Bone marrow smear:
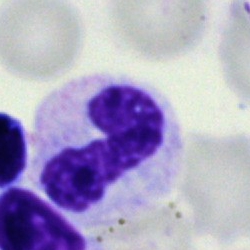
The cell type is polymorphonuclear neutrophil.